250 by 250 pixels · bone marrow smear · Pappenheim-stained: 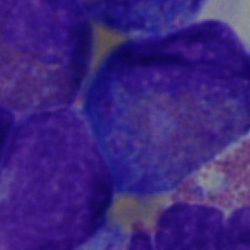Classification: eosinophil.